Peripheral blood film — 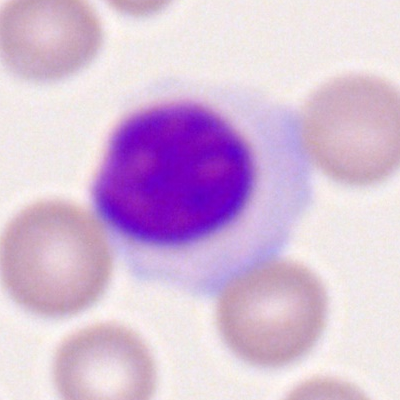

This is a lymphocyte.